Bone marrow aspirate smear. May-Grünwald-Giemsa stain. Field centered on one cell: 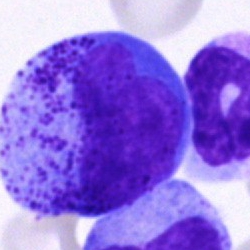
Showing a progranulocyte.